40× oil immersion. Bone marrow aspirate smear:
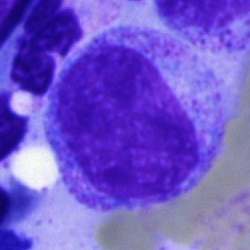

Showing a myelocyte.